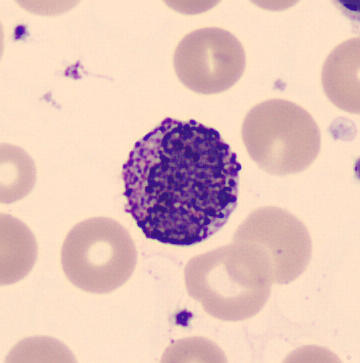

Preparation: MGG stain · peripheral blood smear.

Impression → basophilic granulocyte.